Bone marrow aspirate smear. 250×250
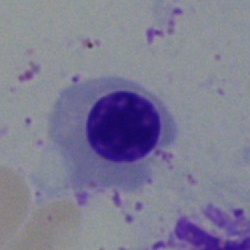 Classification: erythroblast.